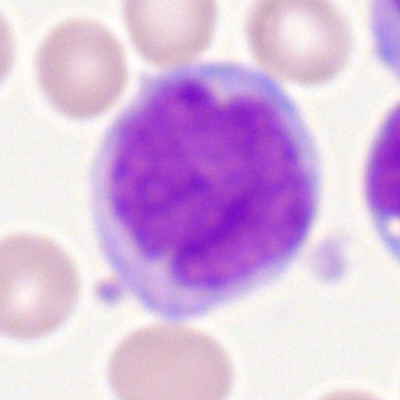

Morphology — monocyte.